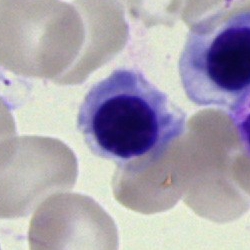
Cell type — erythroblast.